Single-cell crop · bone marrow smear — 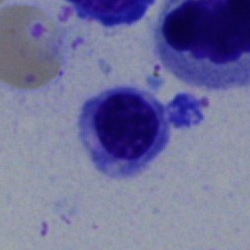 Morphology consistent with a nucleated red cell.